Bone marrow smear:
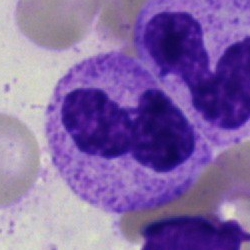
A band-form neutrophil.